Bone marrow smear.
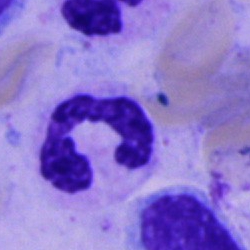

Cell at the center identified as a polymorphonuclear neutrophil.